Image size 250×250. Bone marrow aspirate smear — 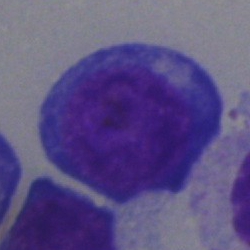Cell at the center identified as a proerythroblast.